Bone marrow smear. Single-cell crop. May-Grünwald-Giemsa stain: 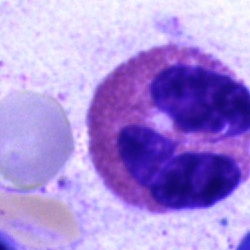
This is an eosinophilic granulocyte.